Bone marrow aspirate smear · image size 250×250.
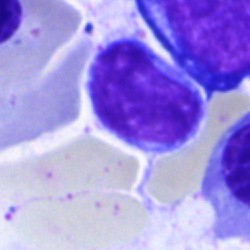Specimen: bone marrow smear.
Cell type: lymphocyte.
Lineage: lymphoid.